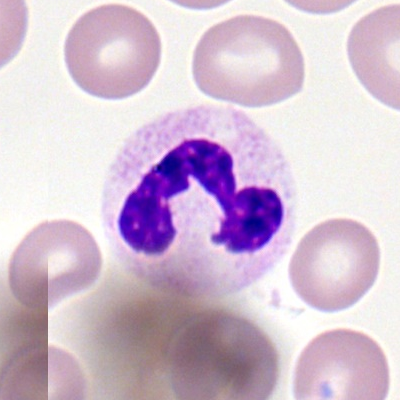 The cell is polymorphonuclear neutrophil.